Single-cell crop · bone marrow aspirate smear · 250×250 — 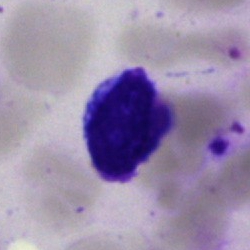Specimen: bone marrow aspirate smear.
Cell: artifact.